Bone marrow aspirate smear. 40× objective, oil immersion.
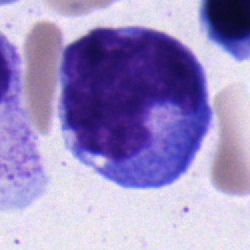 Showing a monocyte.